Bone marrow smear.
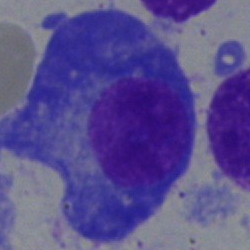 Cell type: plasma cell.